Bone marrow aspirate smear:
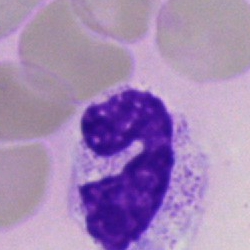 The cell shown is a neutrophil (band).